Bone marrow aspirate smear: 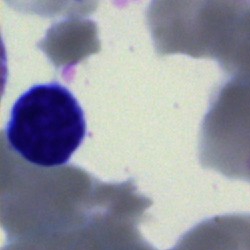Morphology — lymphocyte.